Bone marrow aspirate smear — 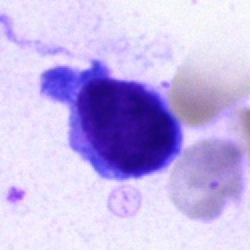 Classification — lymphocyte.